Bone marrow smear: 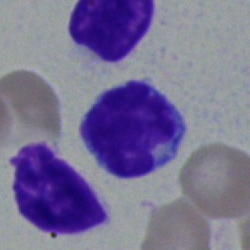
{"cell_type": "lymphocyte"}